250 by 250 pixels. Bone marrow smear: 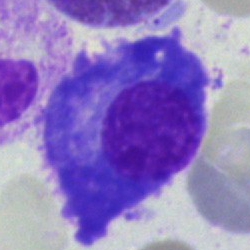

Plasma cell.